Bone marrow smear.
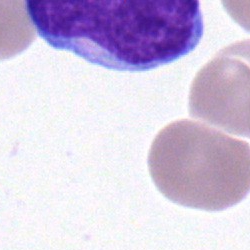 Q: Identify the cell.
A: This is a blast.